Bone marrow smear.
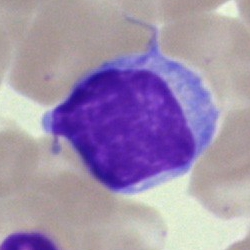
Specimen: bone marrow aspirate smear.
Classification: lymphocyte.
Lineage: lymphoid.